Bone marrow aspirate smear: 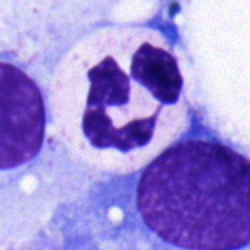 A neutrophil (segmented).